Cell of interest centered in the field · bone marrow smear · 40× oil immersion: 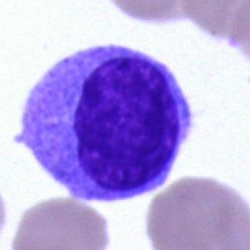Cell: blast cell.